Bone marrow smear:
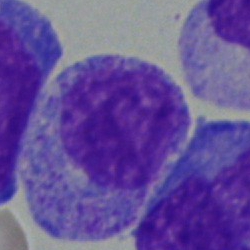

Classification: myelocyte.